Single-cell crop. Bone marrow smear: 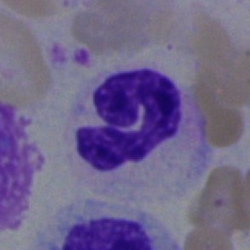
{"cell_type": "neutrophil (segmented)"}